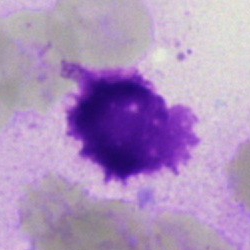

Cell type — artefact.